250×250 px · bone marrow smear · May-Grünwald-Giemsa stain: 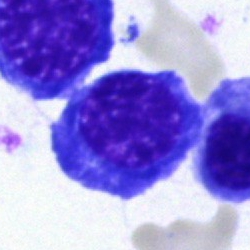
Cell at the center identified as an erythroblast.